Bone marrow smear · 250 by 250 pixels.
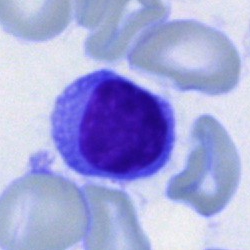
Showing a lymphocyte.